Bone marrow smear — 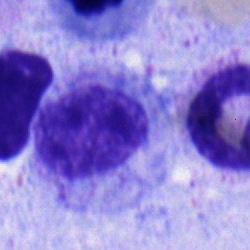

A myelocyte.